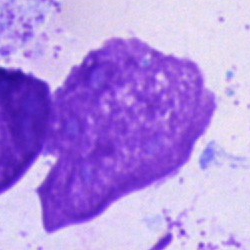

Impression → artifact.